Bone marrow smear — 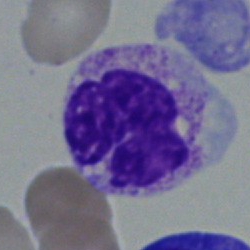The classification is polymorphonuclear neutrophil.